Bone marrow aspirate smear — 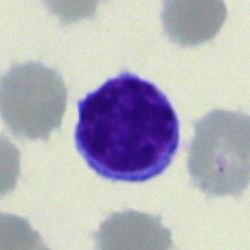

Impression — lymphocyte.